Cropped around one cell · bone marrow aspirate smear
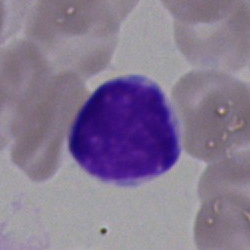

Cell at the center identified as a lymphocyte.